Bone marrow aspirate smear: 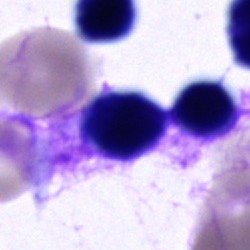

An unidentifiable cell.